Bone marrow aspirate smear:
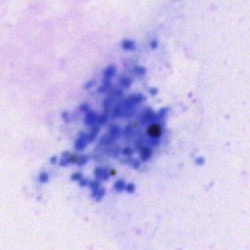

The cell shown is an artefact.